Bone marrow aspirate smear:
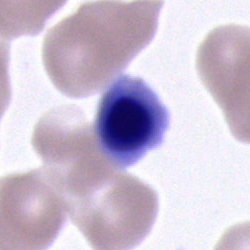
Classification — erythroblast.